Bone marrow smear — 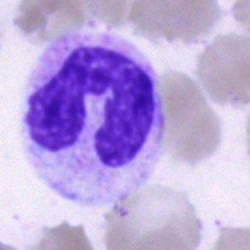

Cell at the center identified as a neutrophil (band).